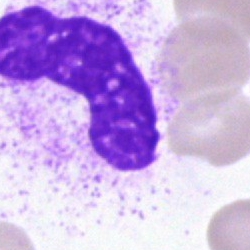 The classification is artefact.